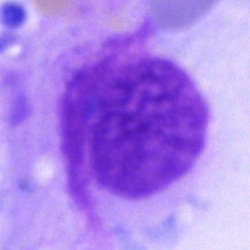 This is an artifact.